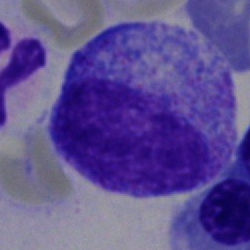Morphology consistent with a progranulocyte.